Bone marrow smear — 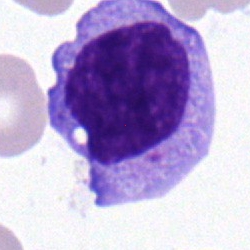

Specimen: bone marrow aspirate smear.
Cell type: lymphocyte.
Lineage: lymphoid.